Bone marrow aspirate smear — 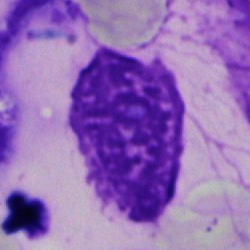 Impression — artifact.